Bone marrow smear.
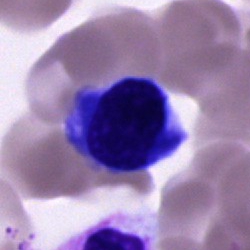Unidentifiable cell.